Bone marrow smear — 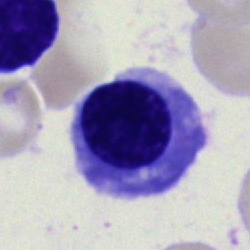

Q: What cell is this?
A: This is a nucleated red cell.